Bone marrow smear — 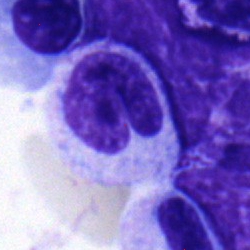

Q: Which cell type is shown here?
A: Stab cell.